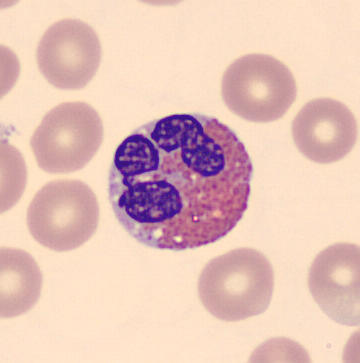 Preparation: Cell of interest centered in the field. Peripheral blood film.
The cell is eosinophil.